Bone marrow smear
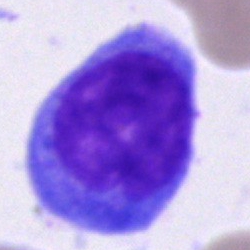{"cell_type": "blast"}